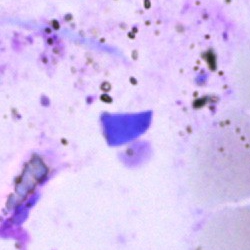

The cell type is artifact.